Bone marrow smear: 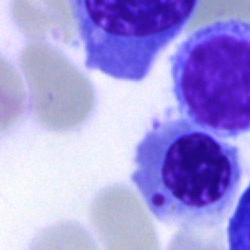

Classification — nucleated red blood cell.